Bone marrow aspirate smear
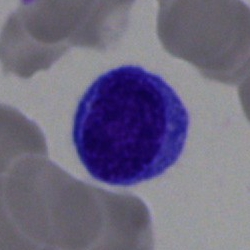
Showing a lymphocyte.